Bone marrow aspirate smear: 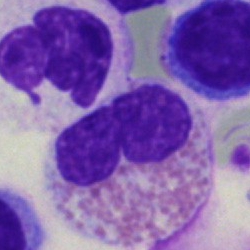 Classification: eosinophil.